MGG-stained. Bone marrow aspirate smear:
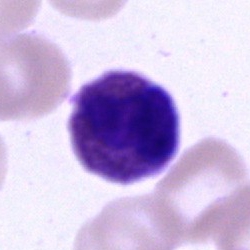
Classification = eosinophil.